Bone marrow smear.
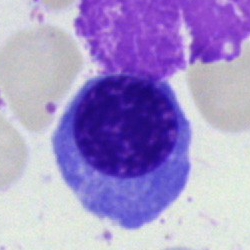

{"cell_type": "erythroblast", "lineage": "erythroid"}